Bone marrow smear: 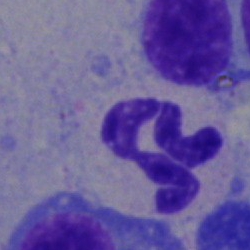 Morphology consistent with a polymorphonuclear neutrophil.